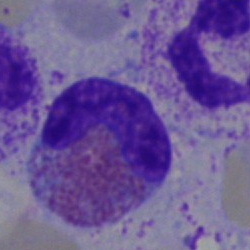
The cell shown is an eosinophil.